Bone marrow aspirate smear; 40× oil immersion.
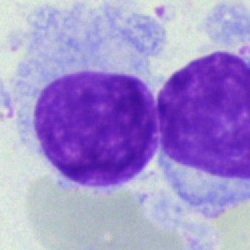The classification is hairy cell.